Brightfield, 40× oil-immersion objective; bone marrow aspirate smear — 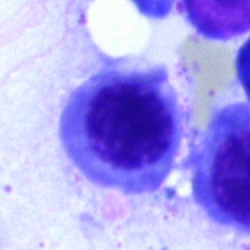 Nucleated red blood cell.